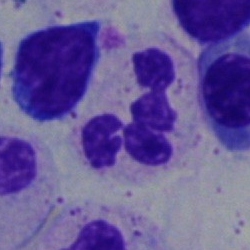Q: What cell is this?
A: Neutrophil (segmented).